Bone marrow smear; May-Grünwald-Giemsa/Pappenheim stain:
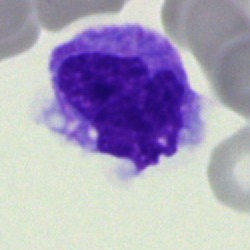

Showing a monocyte.